Bone marrow smear. Brightfield, 40× oil-immersion objective: 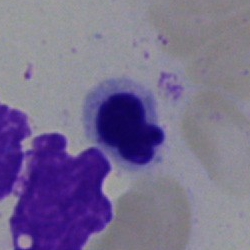
{"cell_type": "nucleated red blood cell", "lineage": "erythroid"}